Bone marrow smear: 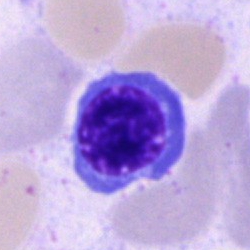 Morphology consistent with a nucleated red blood cell.